Bone marrow aspirate smear
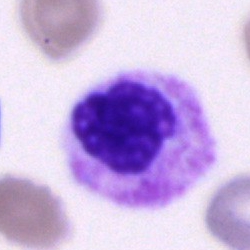

Cell: polymorphonuclear neutrophil.